Bone marrow aspirate smear
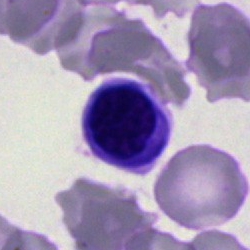 Cell — nucleated red blood cell.